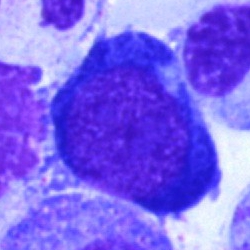

Showing a proerythroblast.